Bone marrow smear; brightfield microscopy, 40× oil immersion: 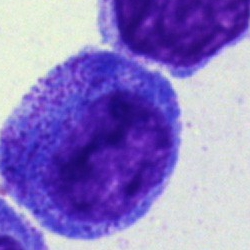

Specimen: bone marrow smear.
Classification: promyelocyte.